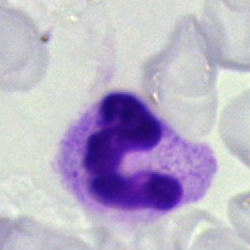Specimen: bone marrow smear.
Classification: neutrophil (segmented).
Lineage: myeloid.